Brightfield microscopy, 40× oil immersion. May-Grünwald-Giemsa stain. Bone marrow aspirate smear.
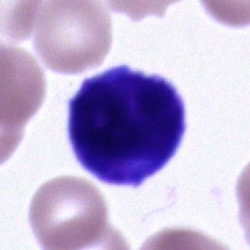 Specimen: bone marrow aspirate smear.
Morphological class: unidentifiable cell.